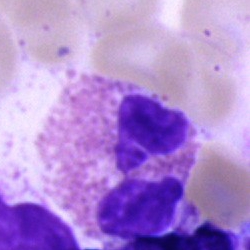

The cell type is eosinophil.